Bone marrow smear.
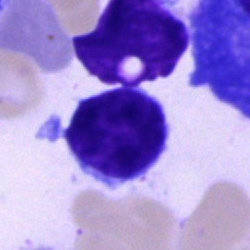
Impression → lymphocyte.